Peripheral blood film:
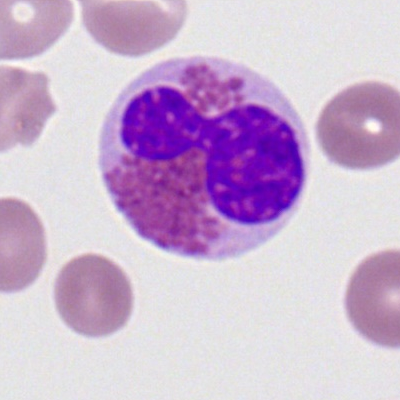Q: What type of cell is this?
A: This is an eosinophilic granulocyte.